Single-cell crop · bone marrow smear — 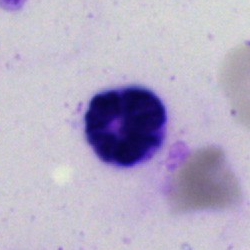
The cell shown is an artifact.